Bone marrow aspirate smear · 250 by 250 pixels — 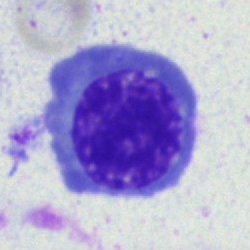This is an erythroblast.